Bone marrow smear · 250×250 — 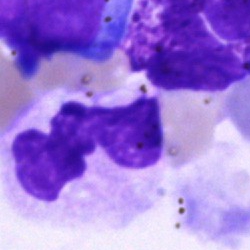

The cell shown is a neutrophil (segmented).